Bone marrow smear.
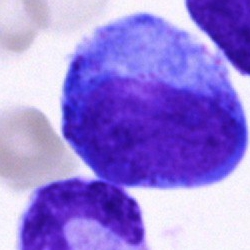Specimen: bone marrow smear.
Classification: promyelocyte.